May-Grünwald-Giemsa/Pappenheim stain; bone marrow smear: 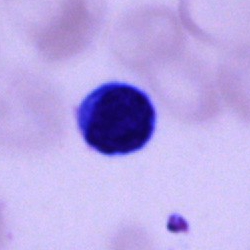 This is a lymphocyte.